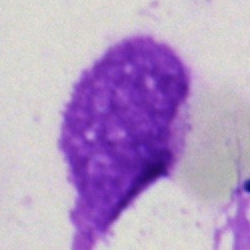 Single-cell crop from a bone marrow smear: artifact.